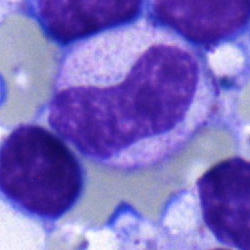
The cell is neutrophil (band).